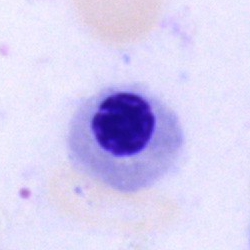Specimen: bone marrow aspirate smear.
Classification: erythroblast.